Bone marrow smear:
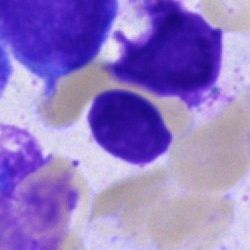 Specimen: bone marrow aspirate smear.
Cell type: unidentifiable cell.